Bone marrow smear · 250 by 250 pixels:
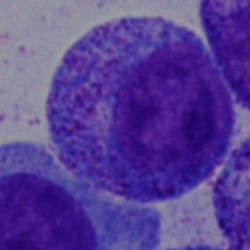
Progranulocyte.